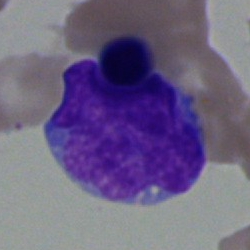Q: What is the morphological classification of this cell?
A: This is a blast.